Bone marrow smear — 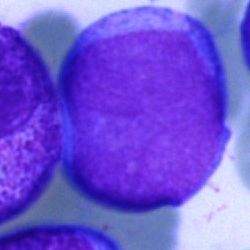

Q: Which cell type is shown here?
A: A blast cell.